Bone marrow aspirate smear.
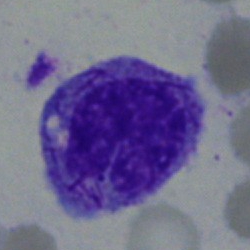Q: What is shown here?
A: A faggot cell.